Bone marrow aspirate smear · field centered on one cell.
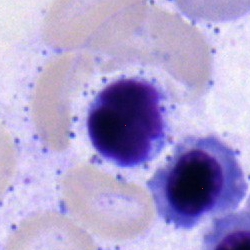{"cell_type": "lymphocyte", "lineage": "lymphoid"}